Bone marrow smear. Cropped around one cell — 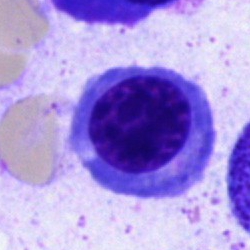

Specimen: bone marrow aspirate smear.
Cell: nucleated red blood cell.
Lineage: erythroid.